Bone marrow smear: 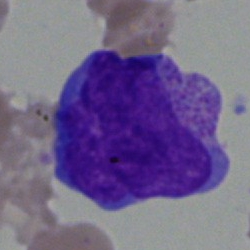
Classification = blast.